Bone marrow smear.
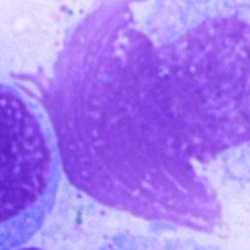An artefact.